Bone marrow smear.
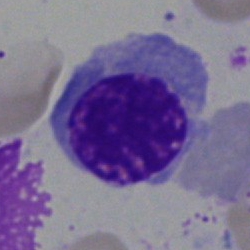

An erythroblast.